Bone marrow smear:
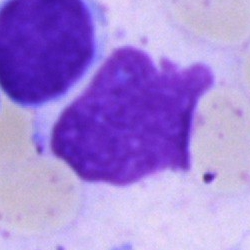

Morphological class — artifact.